Bone marrow smear:
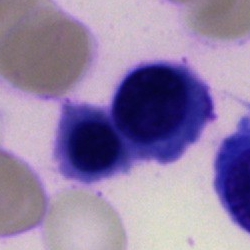 {"cell_type": "nucleated red cell"}